May-Grünwald-Giemsa stain; bone marrow smear; brightfield microscopy, 40× oil immersion:
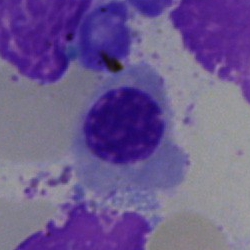

A nucleated red blood cell.